Bone marrow smear.
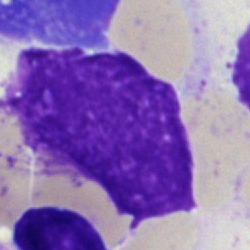 Q: What is the morphological classification of this cell?
A: A neutrophil (segmented).